Single-cell crop · peripheral blood film — 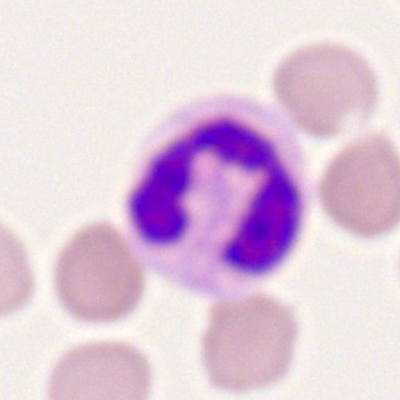Specimen: peripheral blood smear.
Cell type: neutrophil (segmented).
Lineage: myeloid.